Bone marrow aspirate smear:
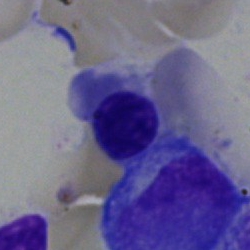Erythroblast.